Brightfield microscopy, 40× oil immersion · 250 by 250 pixels · bone marrow aspirate smear: 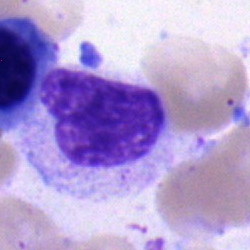 Classification = band-form neutrophil.